Bone marrow smear; field centered on one cell:
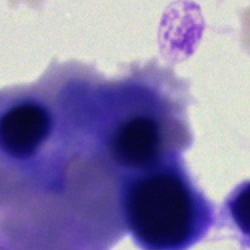Q: What is shown here?
A: It is an artifact.